Bone marrow aspirate smear
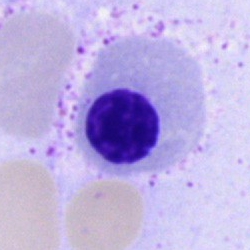The cell shown is an erythroblast.